Bone marrow smear. Field centered on one cell — 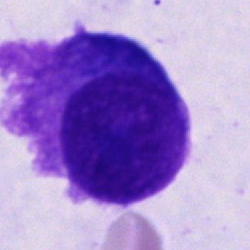Specimen: bone marrow aspirate smear.
Cell type: plasmacyte.
Lineage: lymphoid.